Bone marrow smear
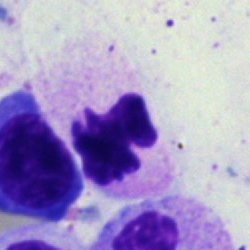 Showing a segmented neutrophil.